Bone marrow aspirate smear: 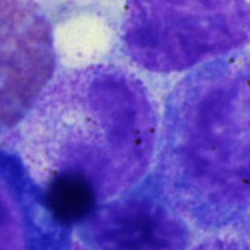Morphology — band neutrophil.